Bone marrow aspirate smear · 250×250 — 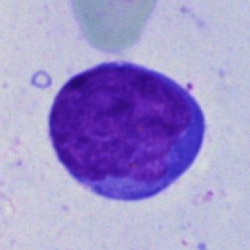

A blast.